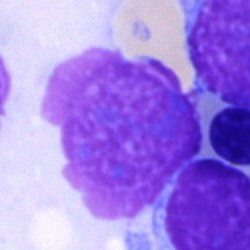 Impression — artefact.